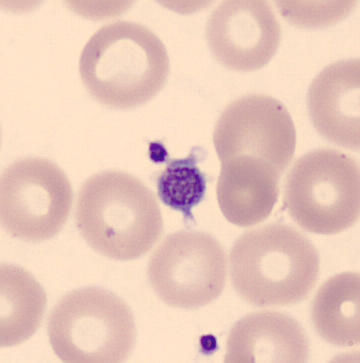Image: Peripheral blood film.

Q: What is shown here?
A: This is a thrombocyte.